Bone marrow aspirate smear — 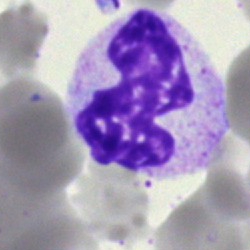 Cell type: band-form neutrophil.